Bone marrow aspirate smear. Single-cell crop
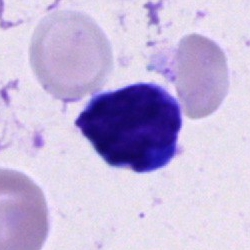Impression → unidentifiable cell.